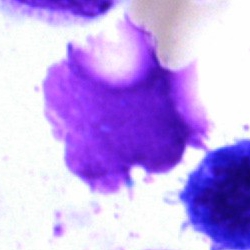 Showing an artefact.